Bone marrow smear. Field centered on one cell: 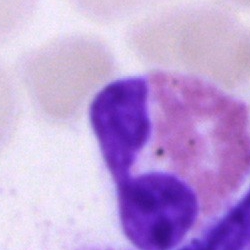

This is an eosinophilic granulocyte.